Bone marrow aspirate smear
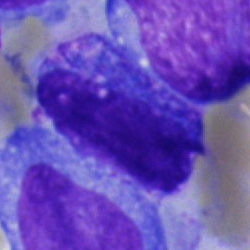{"cell_type": "artifact"}